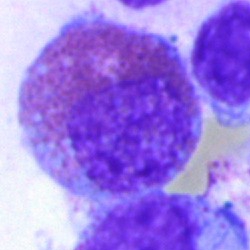
Morphological class — eosinophilic granulocyte.